Bone marrow aspirate smear
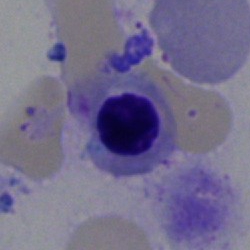
Q: Which cell type is shown here?
A: This is an erythroblast.